Peripheral blood smear:
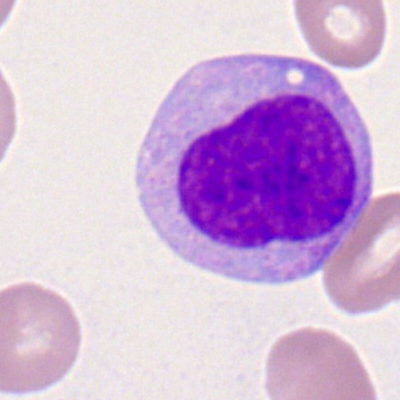

Monoblast.